Cell of interest centered in the field · bone marrow smear.
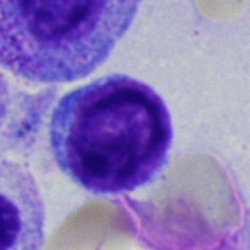Q: What cell is this?
A: A lymphocyte.